Single-cell crop · bone marrow aspirate smear · image size 250×250: 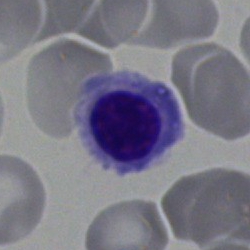 Normoblast.